400×400 px. Peripheral blood film. Field centered on one cell:
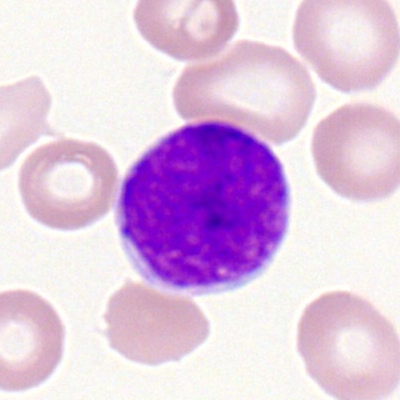

Morphological class = myeloblast.